Bone marrow smear — 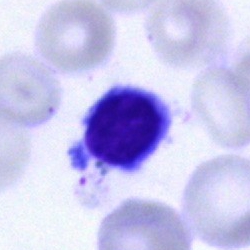Cell = lymphocyte.